Bone marrow aspirate smear:
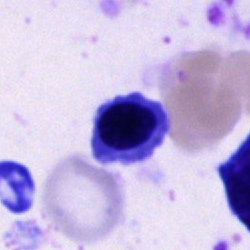
The cell type is nucleated red cell.